Bone marrow aspirate smear
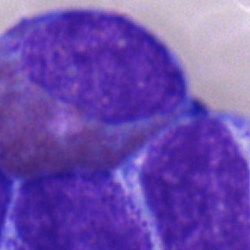

Specimen: bone marrow smear.
Cell type: eosinophilic granulocyte.
Lineage: myeloid.